Brightfield, 40× oil-immersion objective · bone marrow smear: 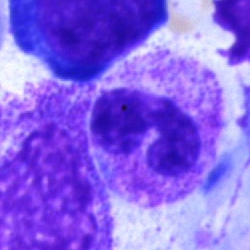A polymorphonuclear neutrophil.